Bone marrow aspirate smear
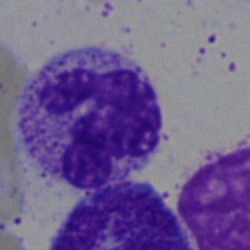Q: Identify the cell.
A: This is a segmented neutrophil.